Cell of interest centered in the field. Brightfield microscopy, 40× oil immersion. Bone marrow aspirate smear — 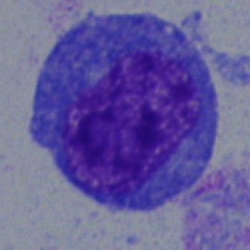 Specimen: bone marrow aspirate smear.
Cell: blast cell.